Bone marrow aspirate smear: 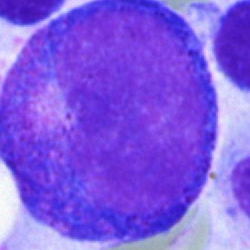

Q: What type of cell is this?
A: It is a progranulocyte.